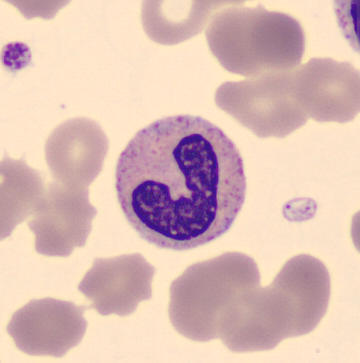
Q: Identify the cell.
A: Stab cell.